Bone marrow smear · single-cell crop — 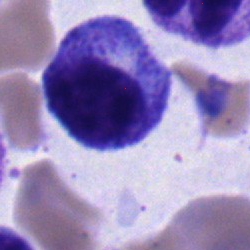Cell type = myelocyte.